Bone marrow aspirate smear.
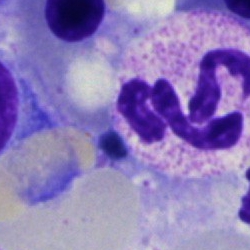

Q: Identify the cell.
A: This is a neutrophil (segmented).